250 by 250 pixels · 40× objective, oil immersion · bone marrow smear
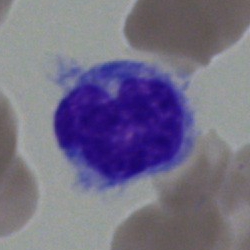Q: What is shown here?
A: It is a monocyte.